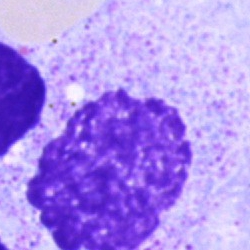
An artifact on a bone marrow smear.